Bone marrow aspirate smear
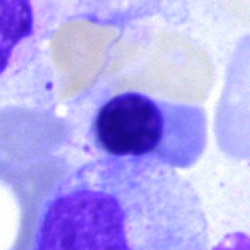Q: What cell is this?
A: Erythroblast.